Bone marrow aspirate smear — 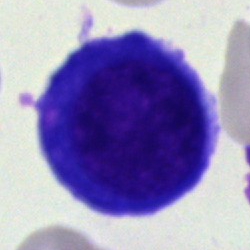The morphological class is nucleated red blood cell.